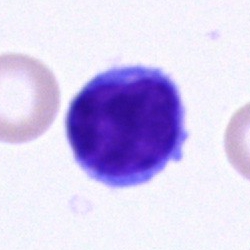

Bone marrow aspirate smear, cell at the center — lymphocyte.